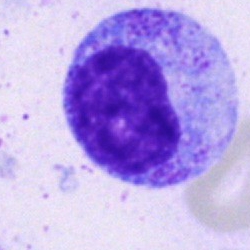 Specimen: bone marrow aspirate smear.
Morphological class: progranulocyte.